Bone marrow smear — 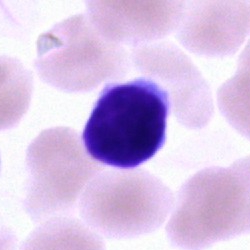 Specimen: bone marrow smear.
Cell: lymphocyte.
Lineage: lymphoid.